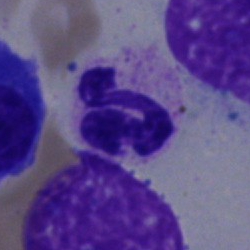

The cell type is segmented neutrophil.